250×250 px; bone marrow aspirate smear
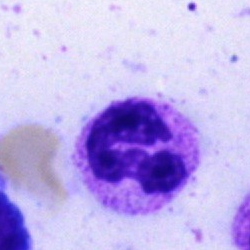

This is a segmented neutrophil.